Bone marrow aspirate smear.
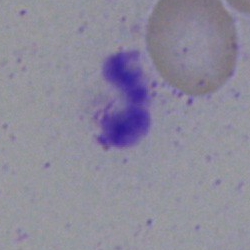

Morphology consistent with an artifact.